Bone marrow aspirate smear:
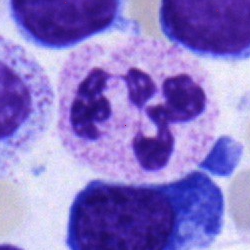
Showing a polymorphonuclear neutrophil.